May-Grünwald-Giemsa/Pappenheim stain · brightfield microscopy, 40× oil immersion · bone marrow smear:
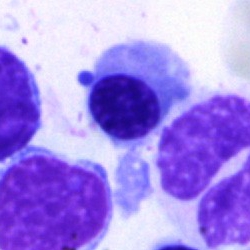

{"cell_type": "nucleated red blood cell"}